Bone marrow smear: 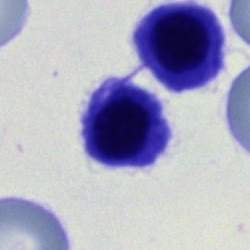This is a normoblast.